Bone marrow aspirate smear — 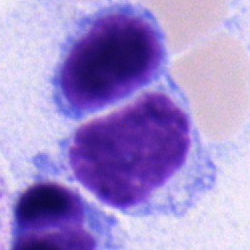
Specimen: bone marrow smear.
Morphological class: lymphocyte.
Lineage: lymphoid.